Bone marrow smear. Field centered on one cell.
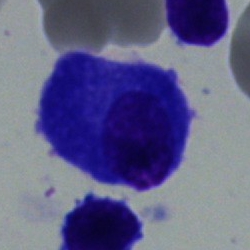
Specimen: bone marrow aspirate smear.
Cell type: plasma cell.
Lineage: lymphoid.